Bone marrow aspirate smear · cell of interest centered in the field · 250×250.
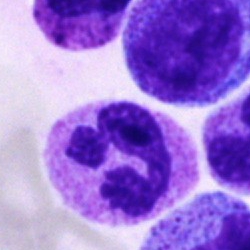Neutrophil (segmented).